40× objective, oil immersion; bone marrow aspirate smear.
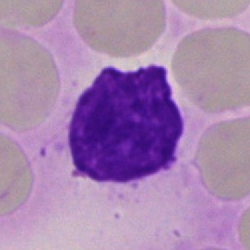
Specimen: bone marrow smear.
Classification: artefact.